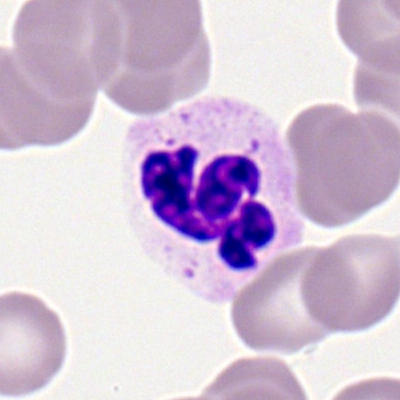Neutrophil (segmented).